Cell of interest centered in the field. Bone marrow smear:
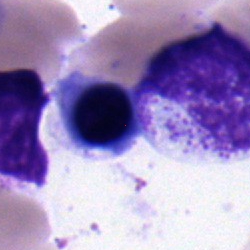
Specimen: bone marrow smear.
Morphological class: erythroblast.